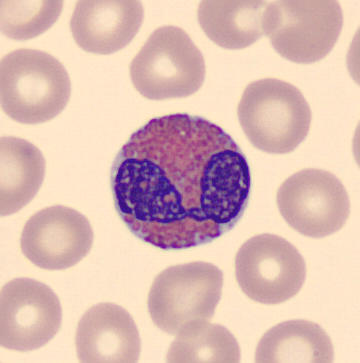 Q: What type of cell is this?
A: It is an eosinophilic granulocyte.